Cell of interest centered in the field; bone marrow smear; 250×250 px: 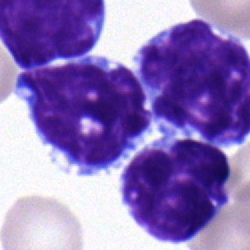 A lymphocyte.